Field centered on one cell. Bone marrow aspirate smear
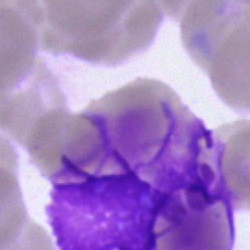
The classification is artifact.